Image size 250×250. Bone marrow aspirate smear: 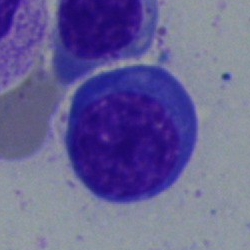 Impression — normoblast.